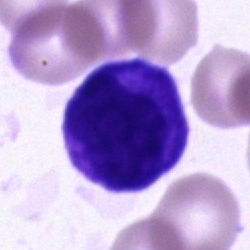
An unidentifiable cell.